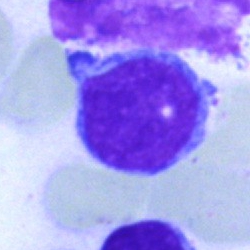Single-cell crop from a bone marrow smear: lymphocyte.